Bone marrow aspirate smear:
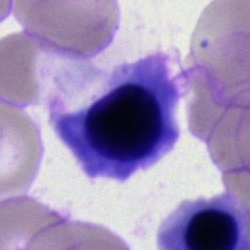

Morphology — normoblast.